Peripheral blood film — 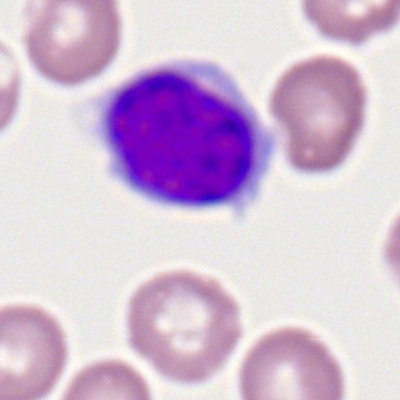

Cell at the center identified as a typical lymphocyte.